Bone marrow smear: 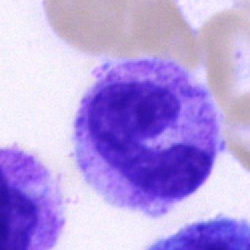
Impression → band neutrophil.